Single-cell crop. Bone marrow smear:
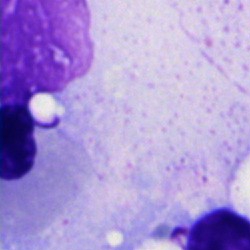
{"cell_type": "artefact"}